Cell of interest centered in the field. Bone marrow smear. 250×250
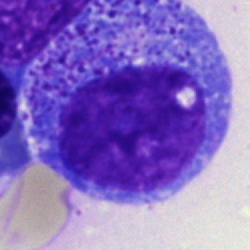
Impression → progranulocyte.